Bone marrow aspirate smear — 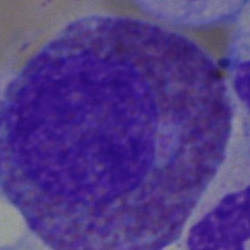

Q: What type of cell is this?
A: This is an eosinophilic granulocyte.